Peripheral blood film: 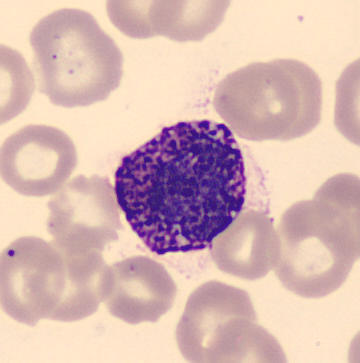

Q: What cell is this?
A: Basophil.